Bone marrow smear: 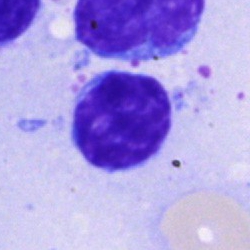

This is a lymphocyte.